Bone marrow aspirate smear
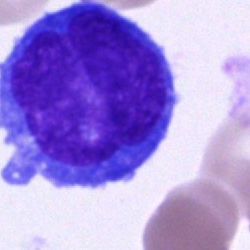Q: What is shown here?
A: Blast cell.